Bone marrow aspirate smear. May-Grünwald-Giemsa stain:
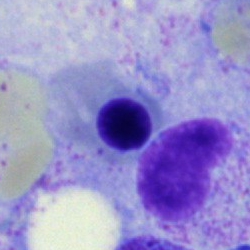

{"cell_type": "normoblast"}